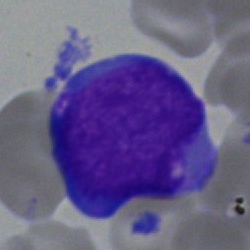Impression — blast.